Peripheral blood film — 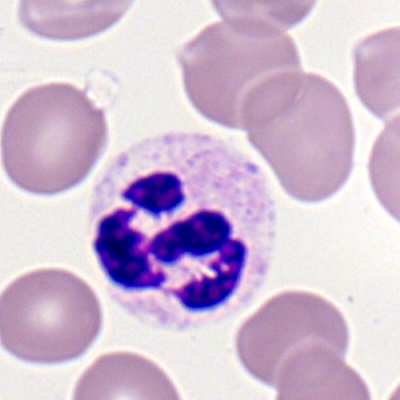The cell type is neutrophil (segmented).